Bone marrow smear; 40× objective, oil immersion:
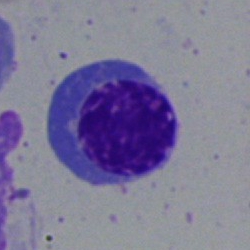Nucleated red blood cell.